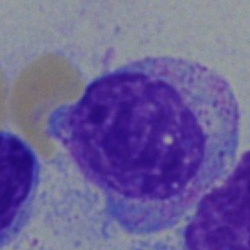Bone marrow smear showing a myelocyte.